Peripheral blood smear:
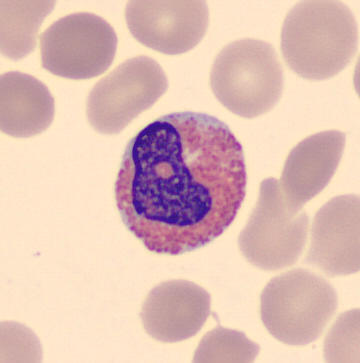Morphology consistent with an eosinophilic granulocyte.